Peripheral blood film. Romanowsky stain.
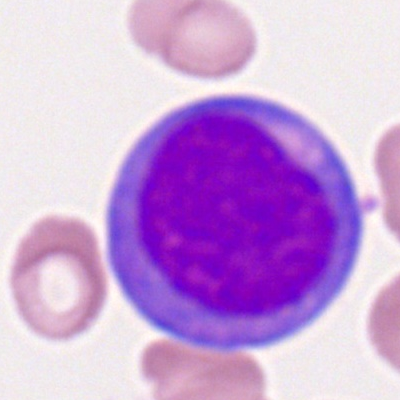

Q: What cell is this?
A: This is a myeloblast.